250×250; cell of interest centered in the field; bone marrow smear:
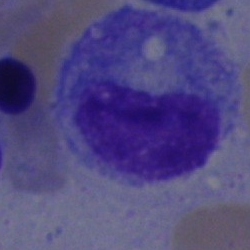Morphology consistent with a progranulocyte.